Bone marrow aspirate smear · 250 by 250 pixels
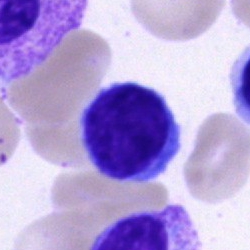Q: Identify the cell.
A: It is a lymphocyte.